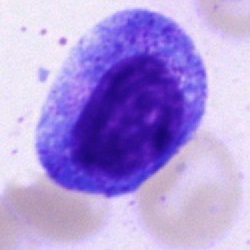

Specimen: bone marrow aspirate smear.
Morphological class: promyelocyte.
Lineage: myeloid.